Bone marrow aspirate smear.
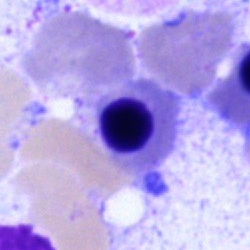
Morphological class — nucleated red cell.